Bone marrow aspirate smear
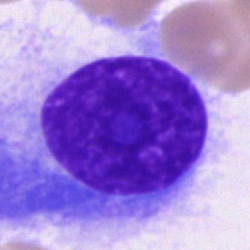 This is a plasma cell.